Bone marrow smear:
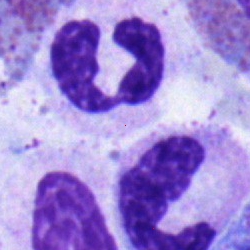The classification is polymorphonuclear neutrophil.